Bone marrow aspirate smear: 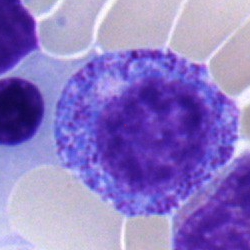Classification: progranulocyte.